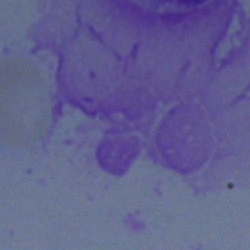

Q: What is shown here?
A: Artifact.